Cropped around one cell. 400×400 px. Peripheral blood film.
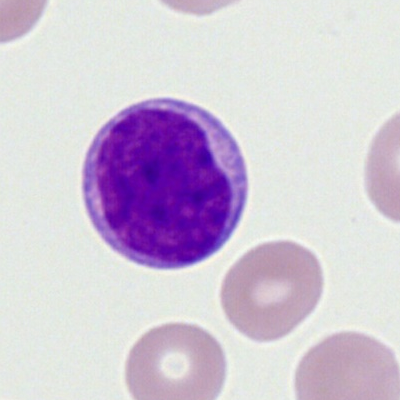
Cell type — typical lymphocyte.